Bone marrow aspirate smear — 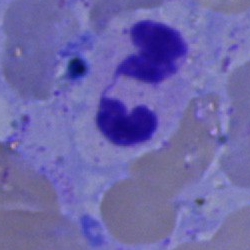Specimen: bone marrow smear.
Cell: polymorphonuclear neutrophil.
Lineage: myeloid.